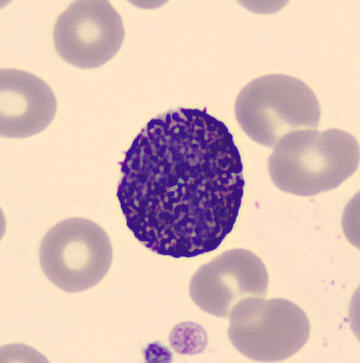

Single-cell crop from a peripheral blood smear: basophil.